Bone marrow aspirate smear · 40× objective, oil immersion.
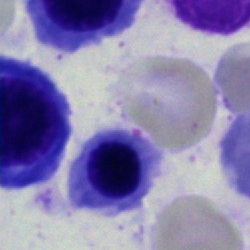

Specimen: bone marrow smear.
Cell type: normoblast.